Peripheral blood film.
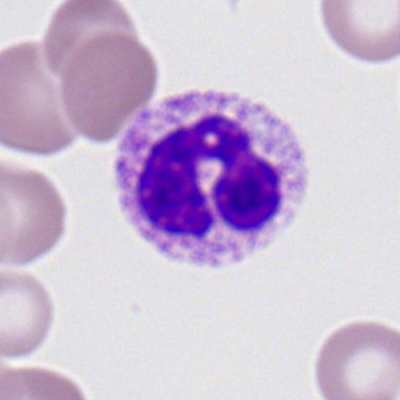 Polymorphonuclear neutrophil.